Bone marrow smear.
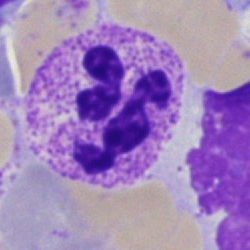
Q: What is the morphological classification of this cell?
A: This is a segmented neutrophil.